Cropped around one cell · bone marrow smear
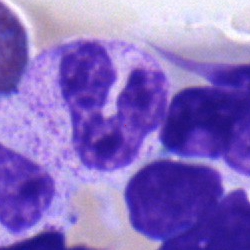
Morphology consistent with a band-form neutrophil.